Bone marrow smear. Cell of interest centered in the field. 250 by 250 pixels — 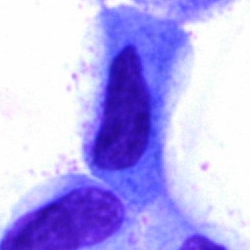Cell at the center identified as an artefact.